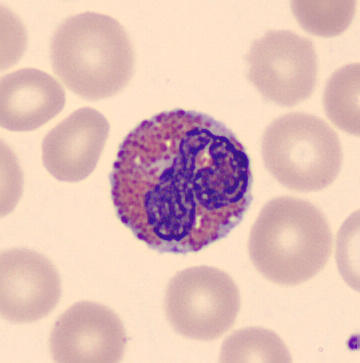 Specimen: peripheral blood film.
Morphological class: eosinophilic granulocyte.
Acquisition: CellaVision DM96 digital cell image.